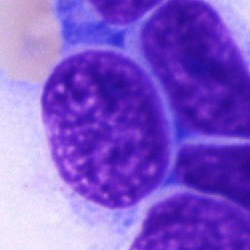 This is an unidentifiable cell.